250×250 px · bone marrow smear.
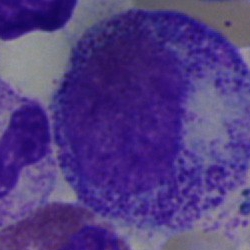

Promyelocyte.